Bone marrow smear
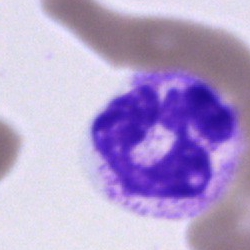

Morphology — neutrophil (segmented).